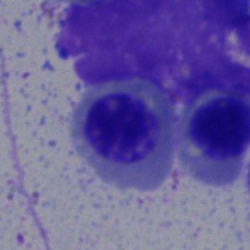 A nucleated red blood cell.